Bone marrow smear · 250×250 px
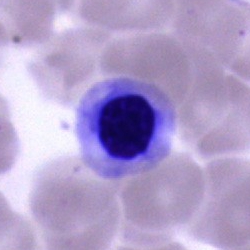 Morphology consistent with a nucleated red blood cell.